Romanowsky stain. Cropped around one cell. Peripheral blood smear — 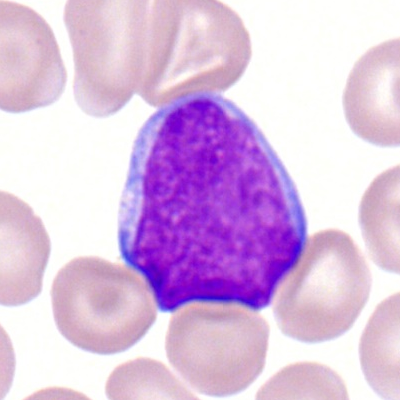Q: What is shown here?
A: This is a myeloid blast.